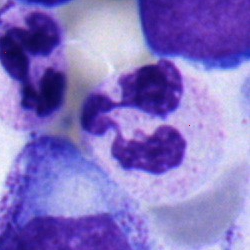The cell is segmented neutrophil.